Bone marrow smear · 250 by 250 pixels:
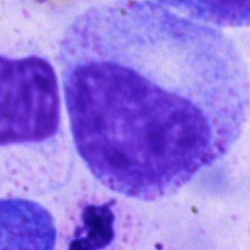 Specimen: bone marrow smear.
Cell type: progranulocyte.